Bone marrow aspirate smear. 40× objective, oil immersion: 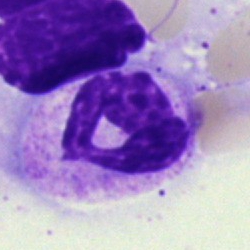
Q: What type of cell is this?
A: This is a segmented neutrophil.